Bone marrow smear.
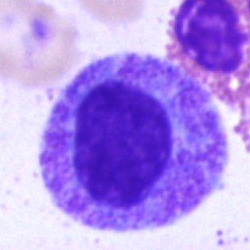
Showing a promyelocyte.